Bone marrow aspirate smear. 250 by 250 pixels. Field centered on one cell.
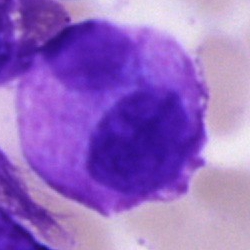

This is a blast.